Bone marrow aspirate smear:
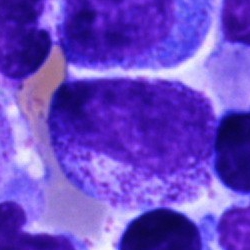 This is a myelocyte.